May-Grünwald-Giemsa stain · 250 by 250 pixels · bone marrow smear.
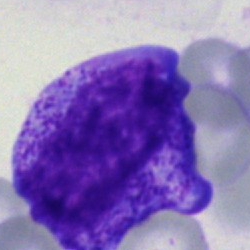

Impression → myelocyte.